Brightfield microscopy, 40× oil immersion; bone marrow aspirate smear; field centered on one cell.
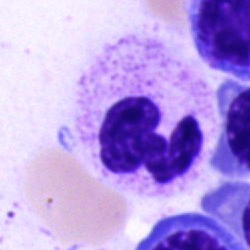 Morphology consistent with a neutrophil (segmented).